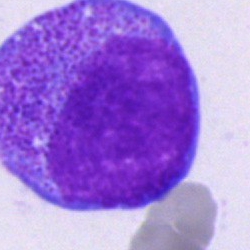Specimen: bone marrow smear.
Cell: progranulocyte.